Bone marrow aspirate smear · 250×250 · single-cell crop
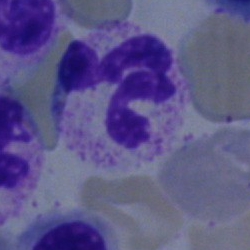

Morphology — polymorphonuclear neutrophil.